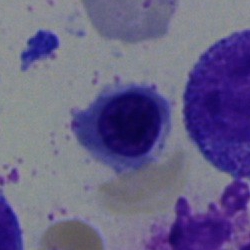

Single-cell crop from a bone marrow smear: nucleated red blood cell.